Bone marrow smear
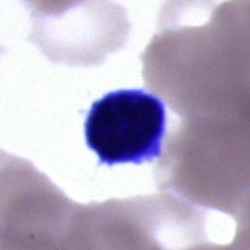Q: Identify the cell.
A: This is a lymphocyte.